Peripheral blood smear: 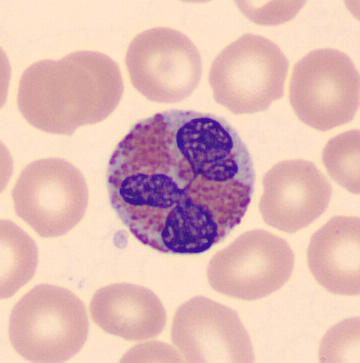

The cell shown is an eosinophilic granulocyte.